Bone marrow smear · image size 250×250
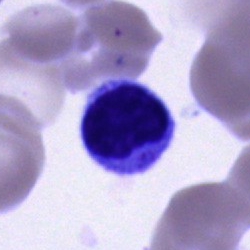 Cell at the center identified as a lymphocyte.